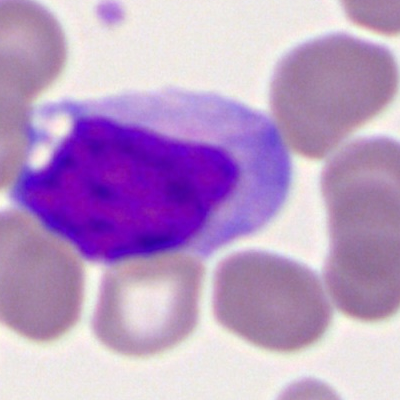

Cell: myeloblast.